Bone marrow smear · 40× objective, oil immersion
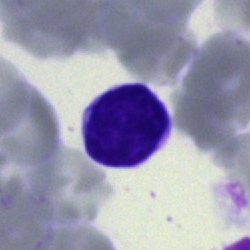 The cell type is lymphocyte.